Bone marrow smear:
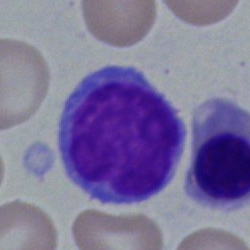 Specimen: bone marrow smear.
Classification: lymphocyte.